MGG-stained · bone marrow smear · brightfield, 40× oil-immersion objective.
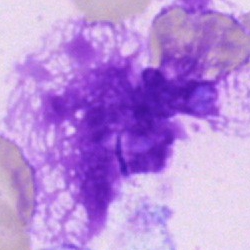
Q: What is shown here?
A: It is an artefact.